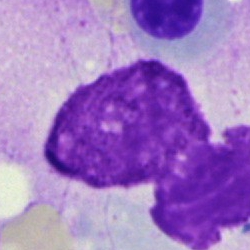 Single-cell crop from a bone marrow smear: artifact.